Bone marrow aspirate smear
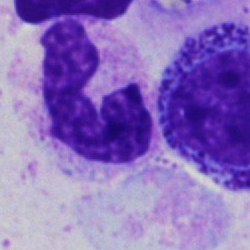 The cell shown is a polymorphonuclear neutrophil.